Peripheral blood film · Romanowsky-type stain: 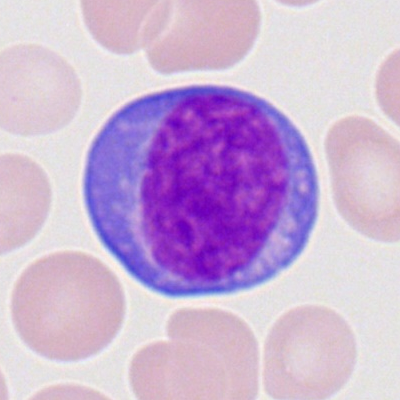

Cell = atypical lymphocyte.